250×250 px; bone marrow aspirate smear; brightfield microscopy, 40× oil immersion — 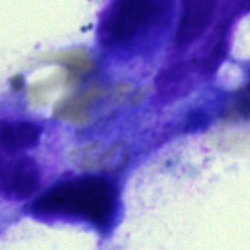

Specimen: bone marrow aspirate smear.
Morphological class: artifact.